Bone marrow aspirate smear — 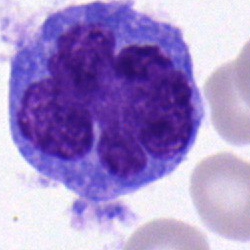Cell at the center identified as a monocyte.